Peripheral blood smear — 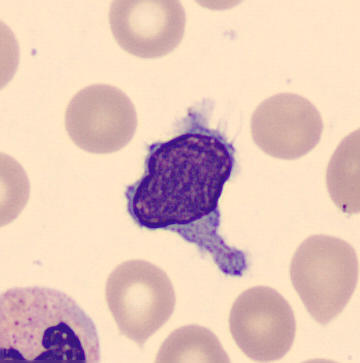Classification — lymphocyte.